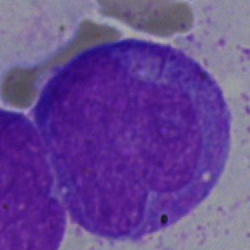 Specimen: bone marrow aspirate smear.
Cell: progranulocyte.
Lineage: myeloid.